Bone marrow smear:
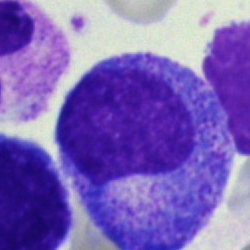 Cell: progranulocyte.